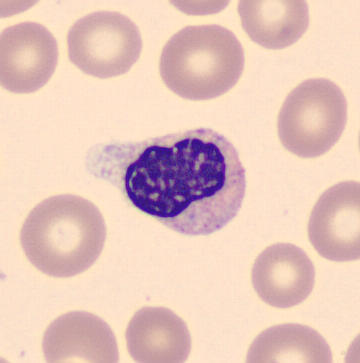 Specimen: peripheral blood film.
Classification: neutrophil (band).
Lineage: myeloid.